Single-cell crop · bone marrow aspirate smear: 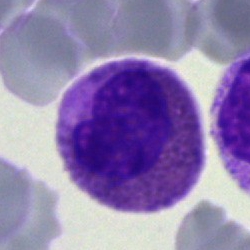Q: Identify the cell.
A: An eosinophilic granulocyte.